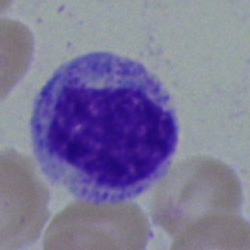

A myelocyte.